Bone marrow aspirate smear; 250 by 250 pixels; single-cell crop.
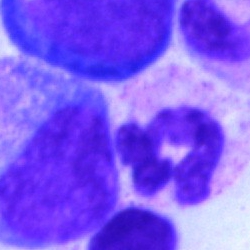

Q: What is shown here?
A: It is a segmented neutrophil.